Peripheral blood smear
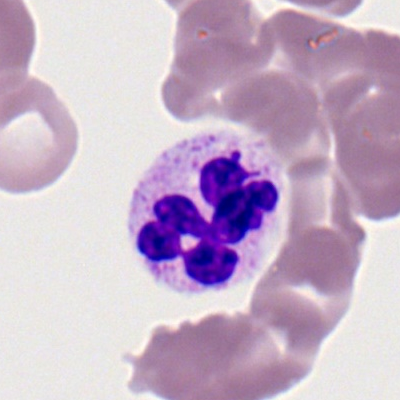 Q: Identify the cell.
A: Neutrophil (segmented).